Bone marrow aspirate smear: 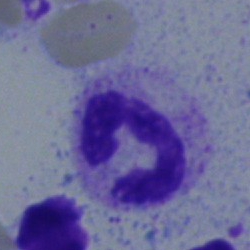Segmented neutrophil.